Bone marrow aspirate smear:
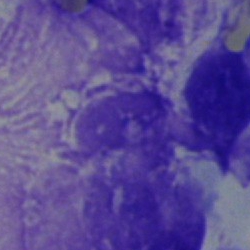 Morphological class — artefact.